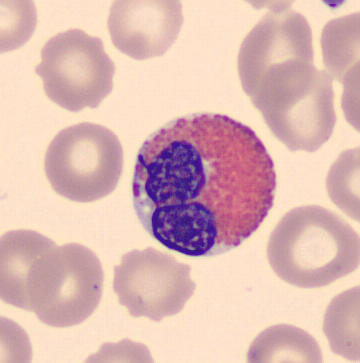 Q: What is shown here?
A: Eosinophil.
Peripheral blood film.